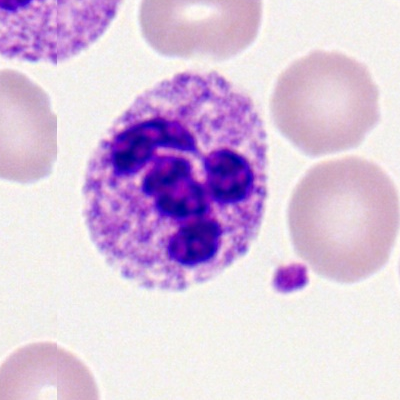
Q: What type of cell is this?
A: This is a neutrophil (segmented).